MGG-stained. Single-cell crop. Bone marrow smear.
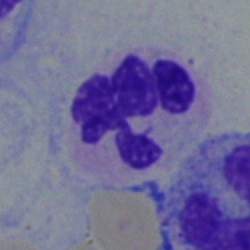Morphological class = neutrophil (segmented).